Bone marrow aspirate smear · cell of interest centered in the field — 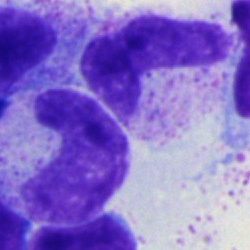

Specimen: bone marrow aspirate smear.
Cell: neutrophil (band).